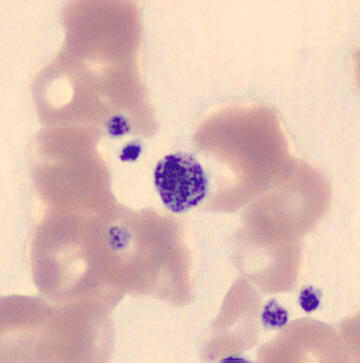Identified as a platelet.
Image: 360×363; peripheral blood film.